Bone marrow aspirate smear; 40× objective, oil immersion
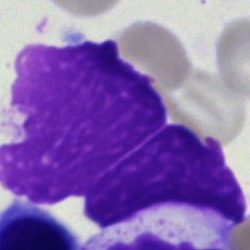

Showing an artefact.